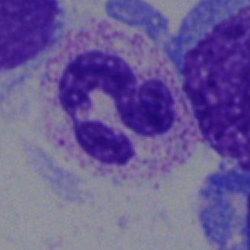

Cell type = neutrophil (segmented).